Peripheral blood film:
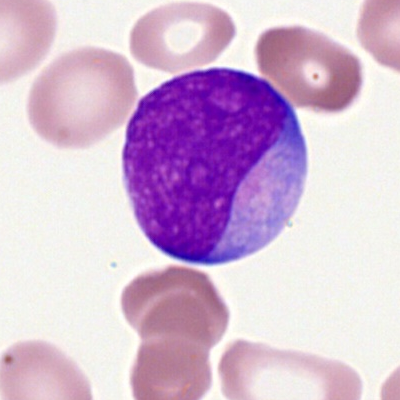Q: What cell is this?
A: This is a myeloid blast.